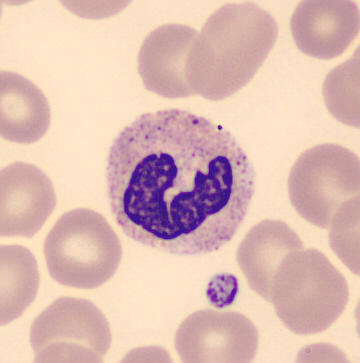

Cell at the center identified as a polymorphonuclear neutrophil.

Image: Automated cell imaging (CellaVision DM96) · peripheral blood film.